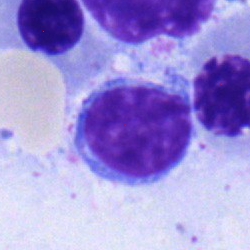

A lymphocyte on a bone marrow smear.